250×250 px; bone marrow smear:
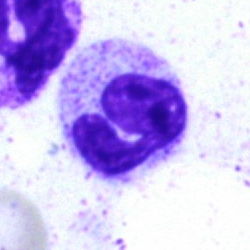
Specimen: bone marrow smear.
Classification: polymorphonuclear neutrophil.
Lineage: myeloid.